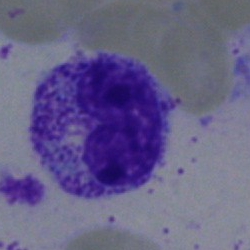A neutrophil (band).